Bone marrow aspirate smear:
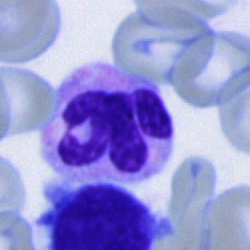
Cell — segmented neutrophil.